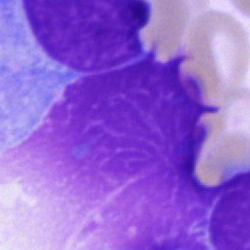

This is an artefact.